Bone marrow smear — 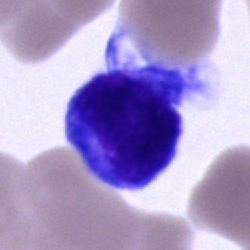Showing an unidentifiable cell.